Pappenheim-stained · bone marrow aspirate smear
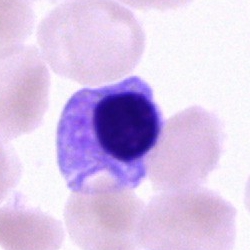
Impression → nucleated red blood cell.